Bone marrow aspirate smear.
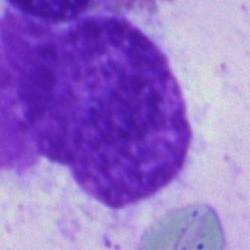 Specimen: bone marrow smear.
Morphological class: artifact.